Bone marrow aspirate smear · May-Grünwald-Giemsa/Pappenheim stain — 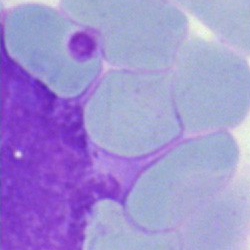

Q: What is shown here?
A: An artifact.